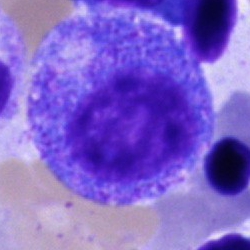
Cell type — promyelocyte.